Brightfield, 40× oil-immersion objective; image size 250×250; bone marrow smear — 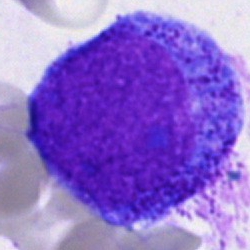 Morphology → progranulocyte.